Bone marrow aspirate smear:
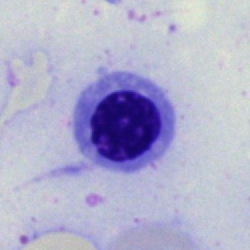The cell shown is an erythroblast.